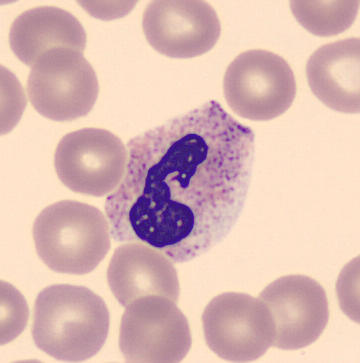

Specimen: peripheral blood smear.
Cell type: segmented neutrophil.
Lineage: myeloid.